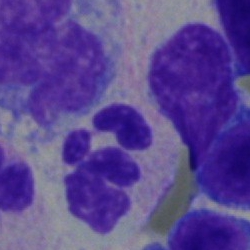Bone marrow smear showing a segmented neutrophil.